250×250 px. Bone marrow aspirate smear: 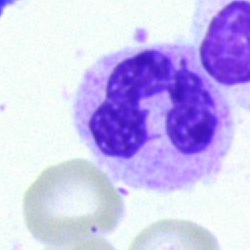
Polymorphonuclear neutrophil.